Bone marrow smear: 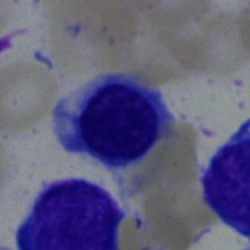 The morphological class is erythroblast.